250×250 px · bone marrow aspirate smear: 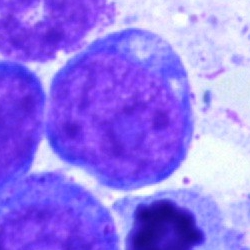Q: What type of cell is this?
A: It is a blast cell.